100× oil immersion. Field centered on one cell. Peripheral blood smear: 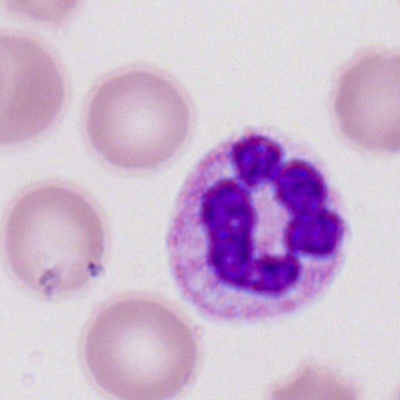Q: Which cell type is shown here?
A: Polymorphonuclear neutrophil.